400×400 px; peripheral blood smear:
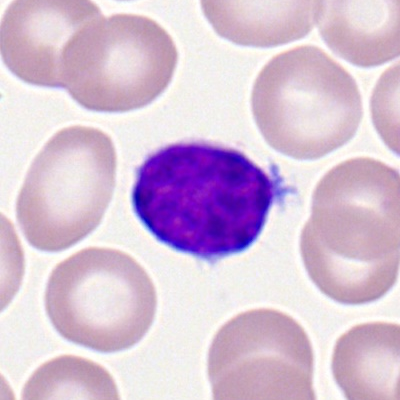

Lymphocyte.